Bone marrow smear:
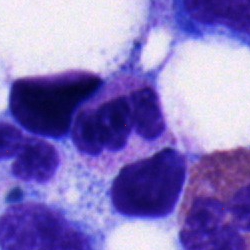 Morphology consistent with a segmented neutrophil.